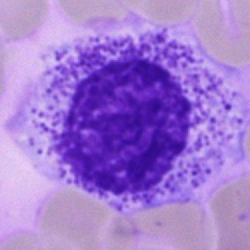
Cell — promyelocyte.